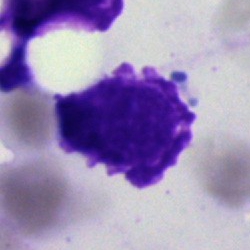Q: What is shown here?
A: This is an artifact.